Bone marrow smear:
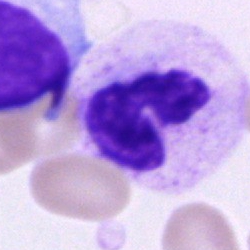

Cell at the center identified as a segmented neutrophil.